Bone marrow aspirate smear: 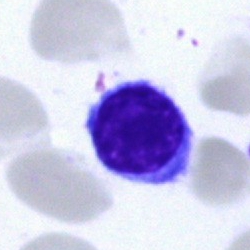 Impression — lymphocyte.